Bone marrow aspirate smear. Single-cell crop.
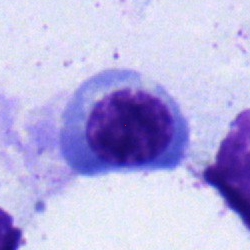
Showing a nucleated red blood cell.